Cell of interest centered in the field · bone marrow aspirate smear:
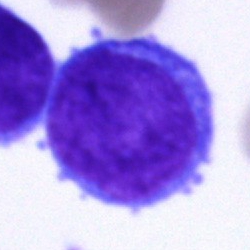

A blast cell.